Bone marrow aspirate smear
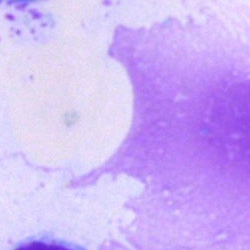Morphology consistent with an artefact.